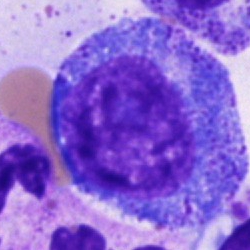

Specimen: bone marrow aspirate smear.
Classification: promyelocyte.
Lineage: myeloid.